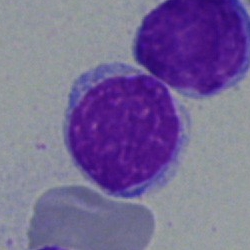

Lymphocyte.